Bone marrow smear · 250×250: 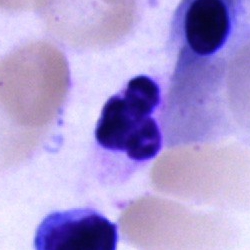A polymorphonuclear neutrophil.